Bone marrow smear:
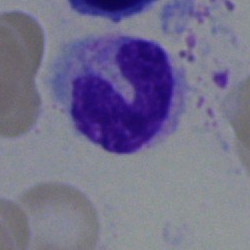

Morphological class — band neutrophil.